Bone marrow aspirate smear — 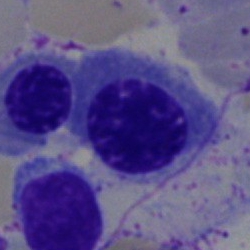

The cell is normoblast.